Bone marrow smear · May-Grünwald-Giemsa/Pappenheim stain:
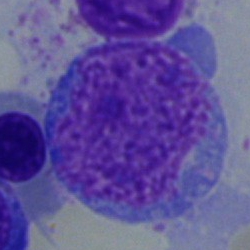 This is a blast.